250×250; brightfield microscopy, 40× oil immersion; bone marrow aspirate smear — 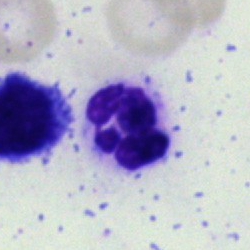
Q: What type of cell is this?
A: It is a neutrophil (segmented).